Brightfield microscopy, 40× oil immersion · bone marrow smear — 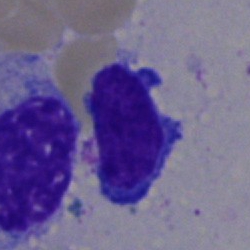Q: Which cell type is shown here?
A: A lymphocyte.